Bone marrow aspirate smear:
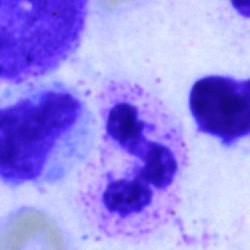The cell shown is a neutrophil (segmented).